Bone marrow aspirate smear — 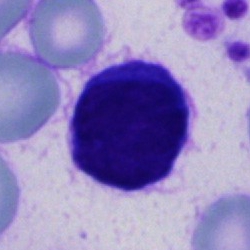

Morphological class = unidentifiable cell.